Peripheral blood film — 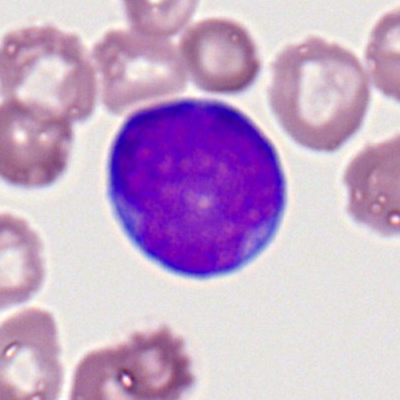

Specimen: peripheral blood film.
Classification: myeloblast.
Lineage: myeloid.